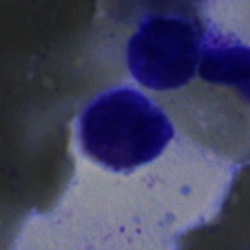

Q: What is shown here?
A: This is an artefact.